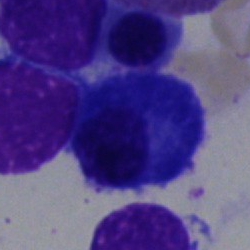Cell at the center identified as a plasmacyte.